May-Grünwald-Giemsa/Pappenheim stain · bone marrow smear: 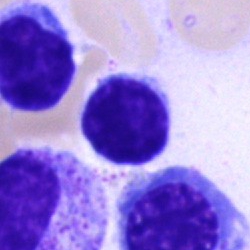
Classification: lymphocyte.